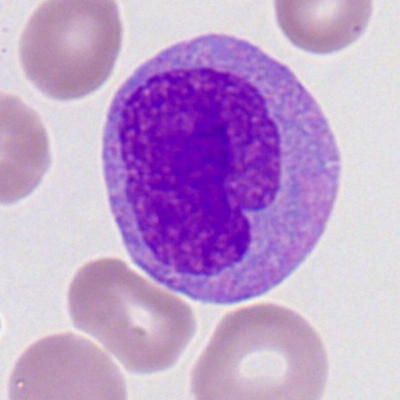

A myeloid blast on a peripheral blood smear.